Field centered on one cell · brightfield microscopy, 40× oil immersion · bone marrow smear:
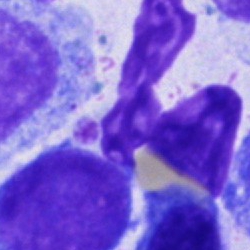 Cell type: unidentifiable cell.